Bone marrow smear. Image size 250×250:
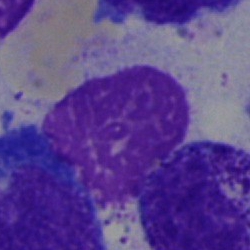

Q: What is shown here?
A: An artifact.